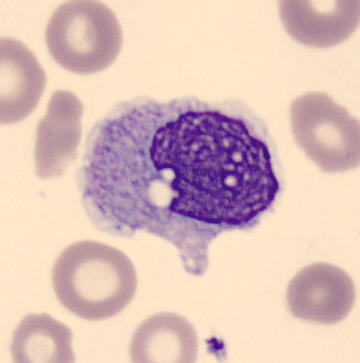
Showing a monocyte. Preparation: CellaVision DM96 digital cell image · peripheral blood smear · 360×363 px.